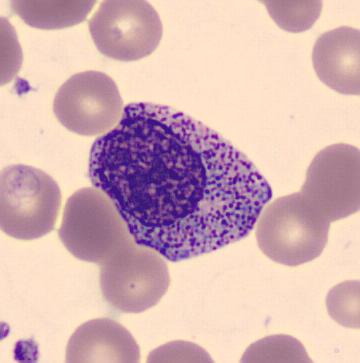
Morphology — myelocyte. MGG-stained · peripheral blood film · field centered on one cell.